Bone marrow smear. Cell of interest centered in the field
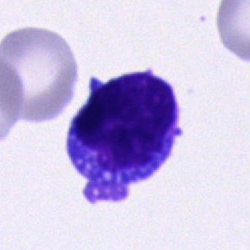
Classification — blast cell.